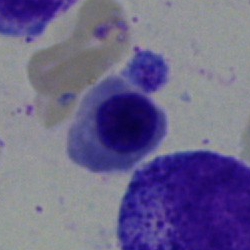 Bone marrow smear showing a nucleated red blood cell.